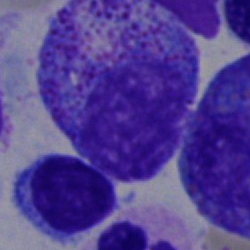
Showing a progranulocyte.